Brightfield, 40× oil-immersion objective. 250 by 250 pixels. Bone marrow aspirate smear:
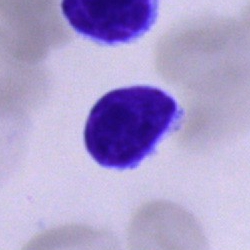Morphological class = lymphocyte.